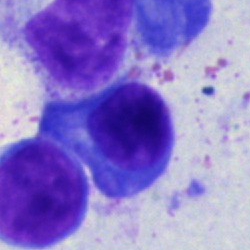 Cell type = plasmacyte.